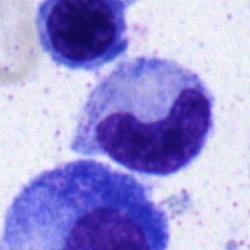 Q: Which cell type is shown here?
A: It is a neutrophil (band).